Peripheral blood film.
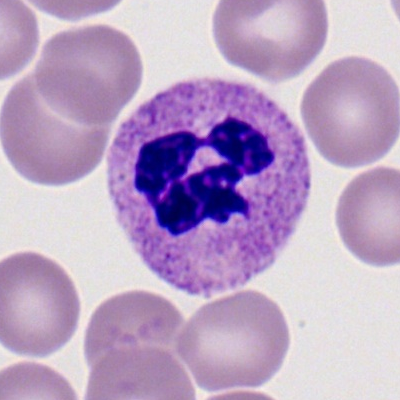

The cell shown is a segmented neutrophil.